Bone marrow aspirate smear · field centered on one cell — 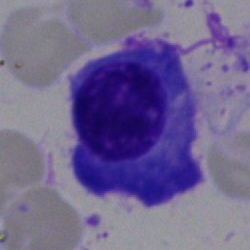

This is a plasma cell.